Bone marrow smear: 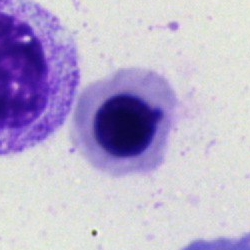 This is a normoblast.